Single-cell crop; Romanowsky-stained; peripheral blood film: 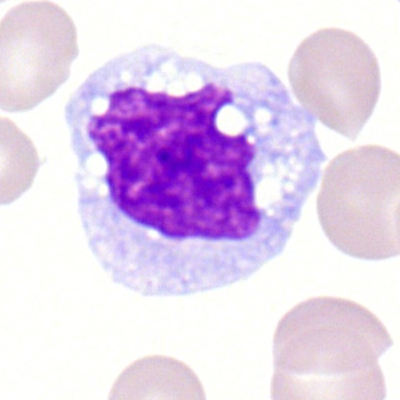Impression → monocyte.